Bone marrow aspirate smear
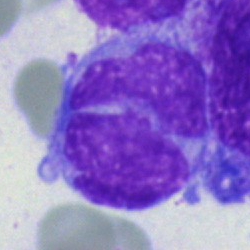 The cell shown is a monocyte.